Cropped around one cell. Brightfield, 40× oil-immersion objective. Bone marrow smear: 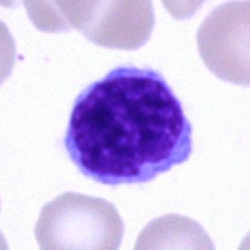 Lymphocyte.